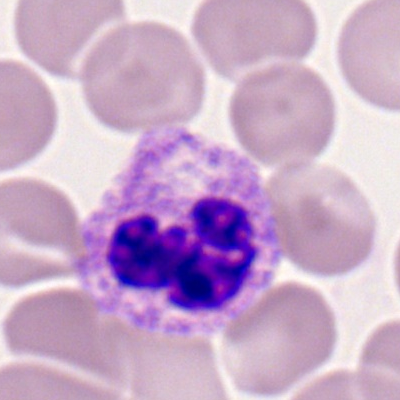

Classification — polymorphonuclear neutrophil.